Bone marrow smear
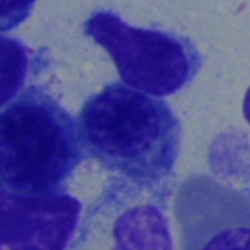 Q: Identify the cell.
A: It is a nucleated red blood cell.